Bone marrow smear — 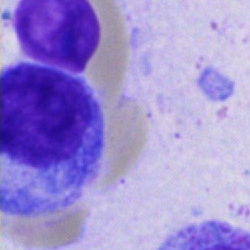 Morphological class = unidentifiable cell.